Image size 250×250; bone marrow smear — 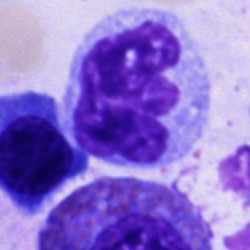Morphology — monocyte.